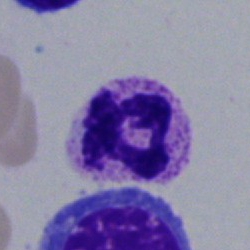Cell = segmented neutrophil.